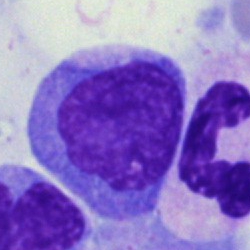 A monocyte on a bone marrow smear.